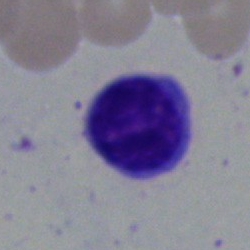Classification — lymphocyte.